Bone marrow aspirate smear:
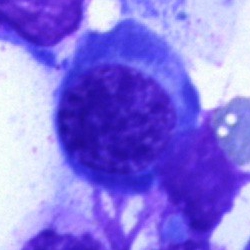

Cell = normoblast.